May-Grünwald-Giemsa stain. Image size 250×250. Bone marrow aspirate smear.
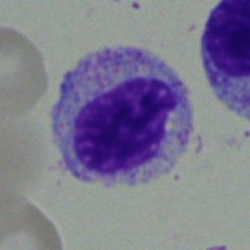
Showing a myelocyte.